Bone marrow aspirate smear: 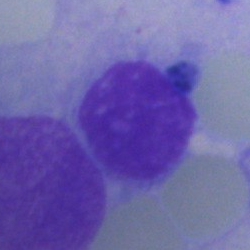

Q: What is shown here?
A: It is an artefact.